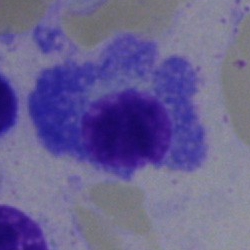
The classification is plasma cell.